Peripheral blood smear — 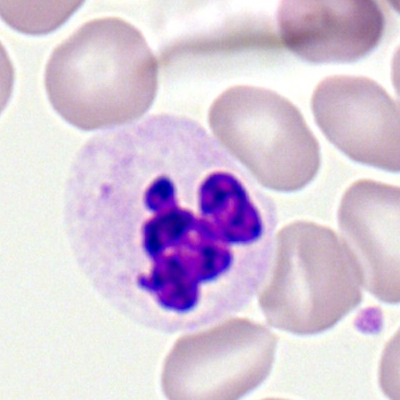 Specimen: peripheral blood smear.
Morphological class: segmented neutrophil.